Bone marrow aspirate smear; 40× oil immersion; 250×250.
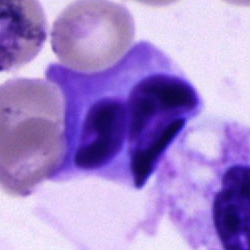

Impression — unidentifiable cell.